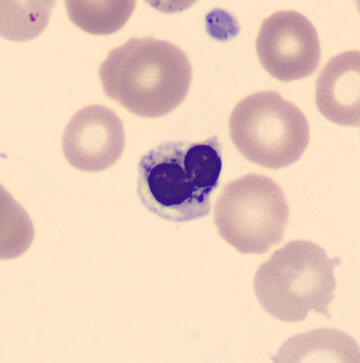 MGG stain · 360×363 px · peripheral blood smear.
Morphological class = nucleated red blood cell.